Bone marrow aspirate smear.
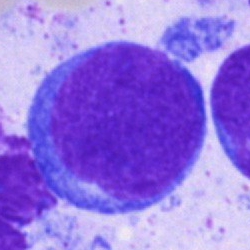
Blast.